Peripheral blood film · Romanowsky-stained · 100× objective, oil immersion.
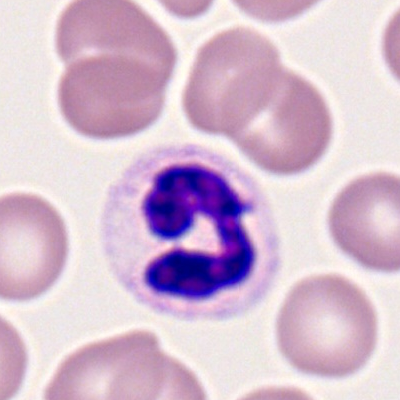 Morphology → neutrophil (segmented).